Bone marrow aspirate smear: 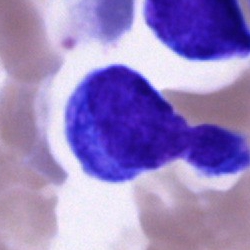Specimen: bone marrow smear.
Cell type: unidentifiable cell.